Bone marrow smear.
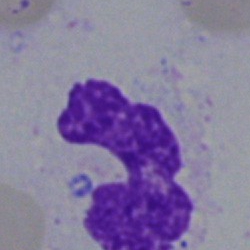 A polymorphonuclear neutrophil.